Bone marrow smear.
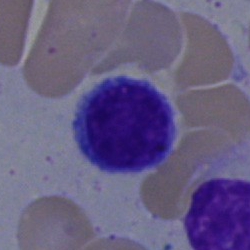
Specimen: bone marrow smear.
Morphological class: lymphocyte.
Lineage: lymphoid.